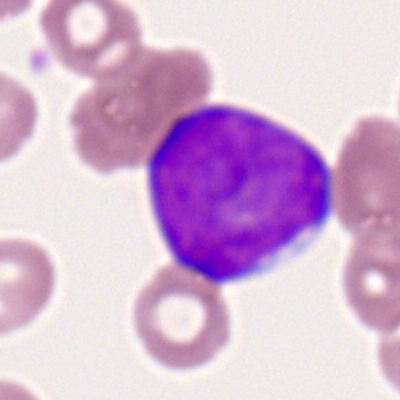
Single-cell crop from a peripheral blood smear: myeloid blast.